250×250 px. Bone marrow aspirate smear. 40× oil immersion
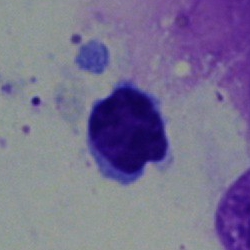

Cell at the center identified as a lymphocyte.